Bone marrow smear.
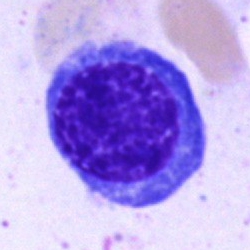 Morphology → normoblast.